Bone marrow smear
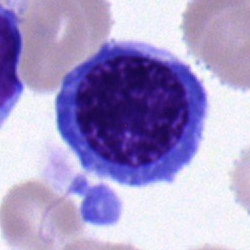 Impression → normoblast.